Bone marrow smear.
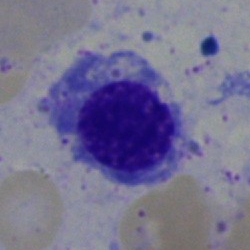
The cell is erythroblast.